Bone marrow smear.
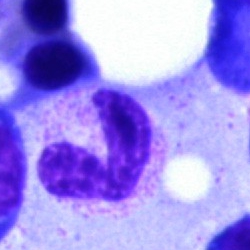
Q: What is shown here?
A: Band neutrophil.